Bone marrow aspirate smear · 250 by 250 pixels · cell of interest centered in the field:
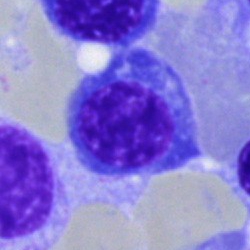 Normoblast.